Bone marrow aspirate smear · image size 250×250 · field centered on one cell
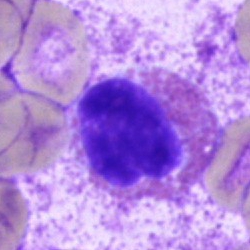 Morphology → eosinophil.